Bone marrow smear · Pappenheim-stained.
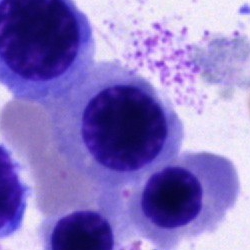 This is an erythroblast.